Bone marrow aspirate smear:
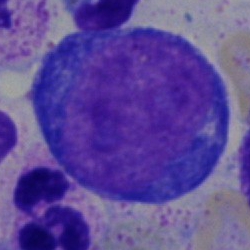The cell type is proerythroblast.